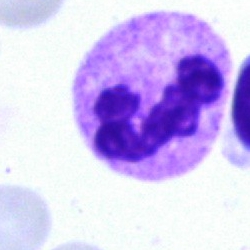Bone marrow smear showing a segmented neutrophil.